Bone marrow aspirate smear; 250×250 px; May-Grünwald-Giemsa/Pappenheim stain: 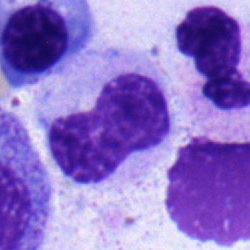 The cell type is band-form neutrophil.